Bone marrow aspirate smear
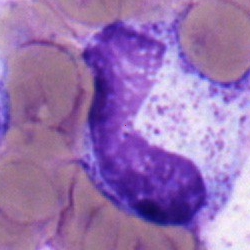

Morphology — stab cell.